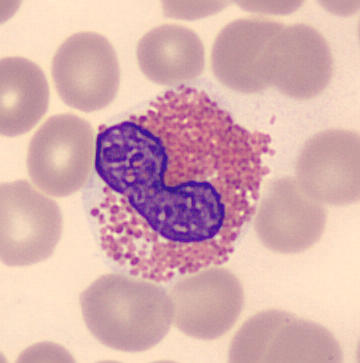

Morphological class — eosinophil.